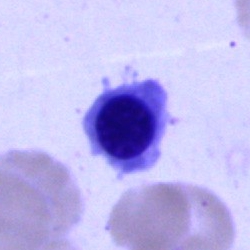 This is a nucleated red cell.